Bone marrow smear
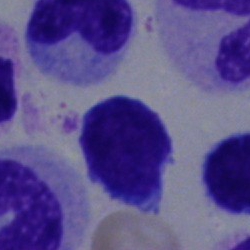This is a lymphocyte.